Single-cell crop; May-Grünwald-Giemsa stain; bone marrow smear — 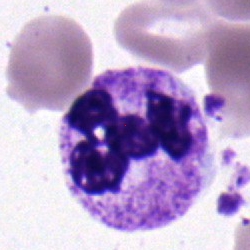

This is a neutrophil (segmented).